Bone marrow aspirate smear.
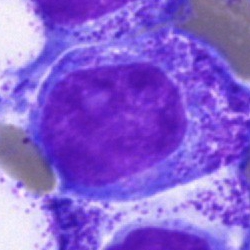Q: What is the morphological classification of this cell?
A: This is a progranulocyte.